Bone marrow smear.
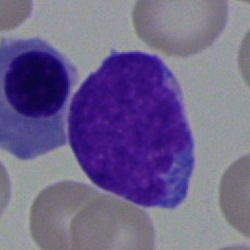 Classification: blast cell.